Bone marrow aspirate smear
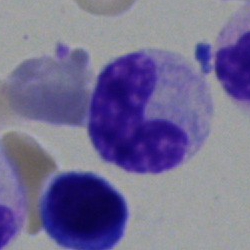

This is a stab cell.